Bone marrow smear
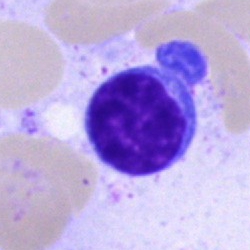

Cell at the center identified as a lymphocyte.